Bone marrow smear — 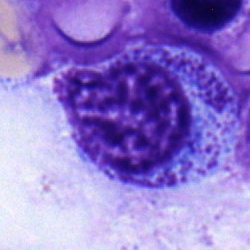{"cell_type": "myelocyte", "lineage": "myeloid"}